Pappenheim-stained. Bone marrow aspirate smear — 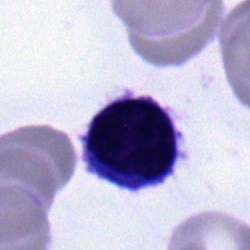 Lymphocyte.